Bone marrow aspirate smear.
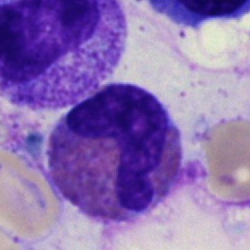The cell shown is an eosinophilic granulocyte.